250×250 px; brightfield, 40× oil-immersion objective; bone marrow smear
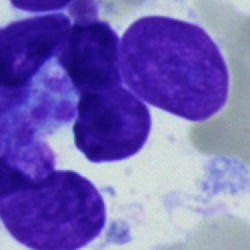

Classification = artefact.